Bone marrow aspirate smear.
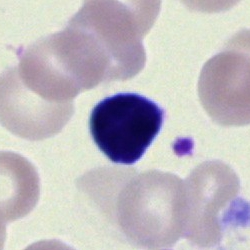 Lymphocyte.